Bone marrow smear — 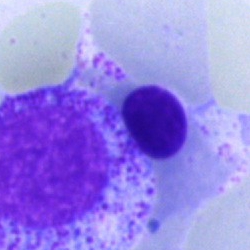

Impression — nucleated red cell.